250×250; bone marrow aspirate smear.
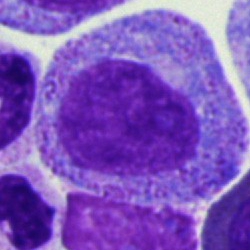Morphology consistent with a progranulocyte.